Single-cell crop. Peripheral blood film. Image size 400×400 — 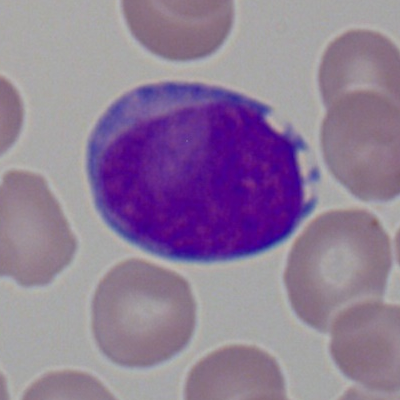A myeloblast.